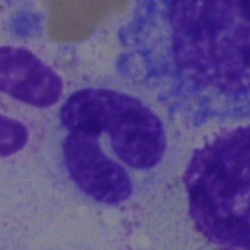
Morphological class = polymorphonuclear neutrophil.